Cell of interest centered in the field · peripheral blood film · brightfield, 100× oil-immersion objective — 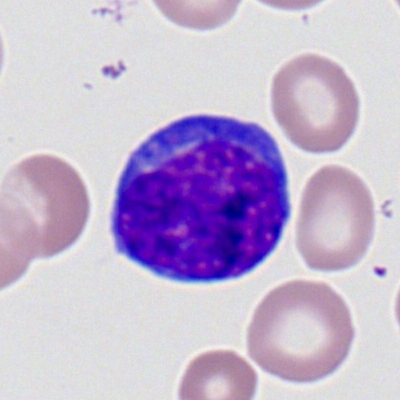Cell at the center identified as a myeloblast.